MGG-stained · bone marrow aspirate smear · 40× objective, oil immersion
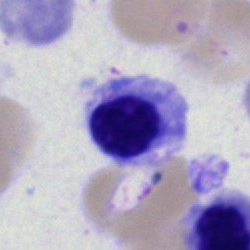

Showing a nucleated red cell.